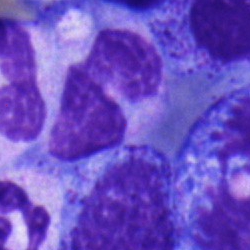

Morphological class: band-form neutrophil.